Bone marrow aspirate smear — 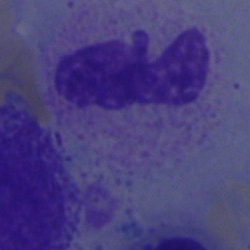Classification — neutrophil (segmented).